Bone marrow smear. Brightfield, 40× oil-immersion objective. Cell of interest centered in the field:
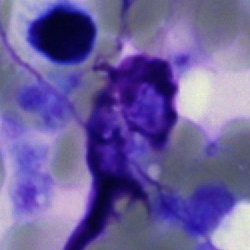An artefact.